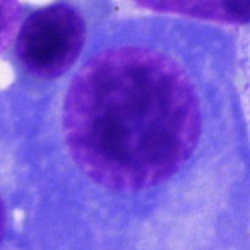

A plasma cell.